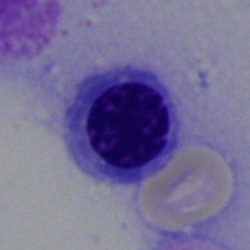
Showing a nucleated red blood cell.